May-Grünwald-Giemsa/Pappenheim stain · bone marrow aspirate smear · 40× oil immersion
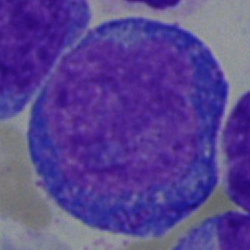The cell type is proerythroblast.